Bone marrow aspirate smear: 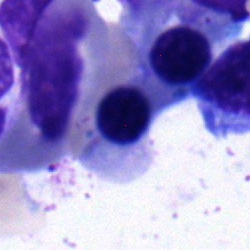

Q: Identify the cell.
A: This is a nucleated red blood cell.